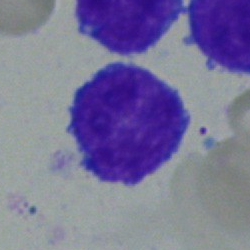 The morphological class is blast cell.